Bone marrow smear: 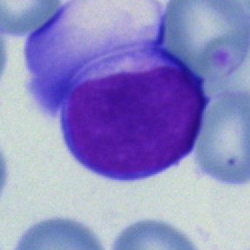

Classification — lymphocyte.